Bone marrow aspirate smear. 250×250 px.
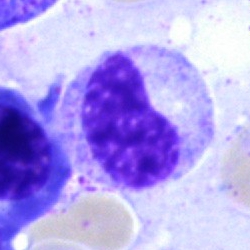Q: What type of cell is this?
A: This is a neutrophil (band).